Bone marrow aspirate smear
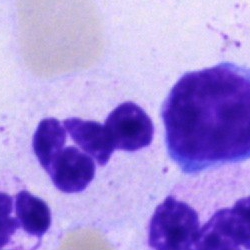
Cell = polymorphonuclear neutrophil.